Brightfield, 100× oil-immersion objective · 400×400 · peripheral blood film
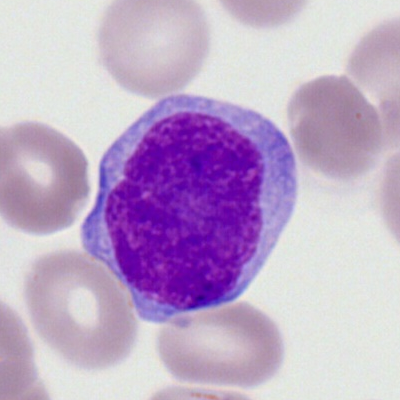 This is a myeloblast.